Single-cell crop · bone marrow aspirate smear: 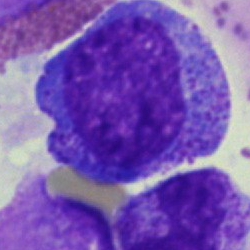A progranulocyte.